Bone marrow aspirate smear; May-Grünwald-Giemsa/Pappenheim stain — 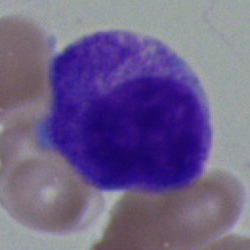 The cell shown is a promyelocyte.